MGG-stained. Bone marrow smear
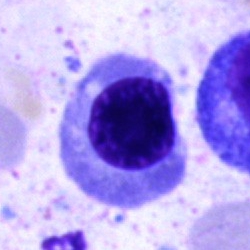
Erythroblast.